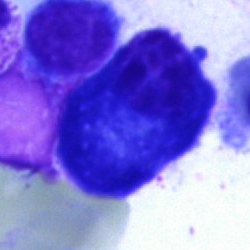Morphology → plasmacyte.